Bone marrow aspirate smear. May-Grünwald-Giemsa/Pappenheim stain: 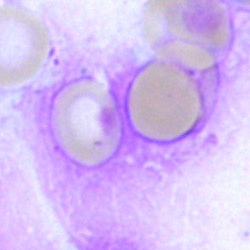

Q: What is shown here?
A: It is an artefact.